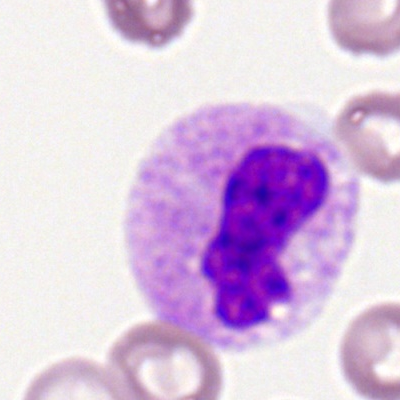 Classification: polymorphonuclear neutrophil.